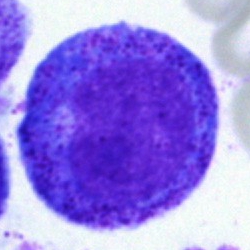Classification — progranulocyte.